Bone marrow aspirate smear · cropped around one cell: 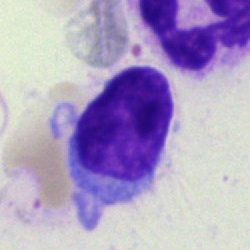 Cell at the center identified as a lymphocyte.